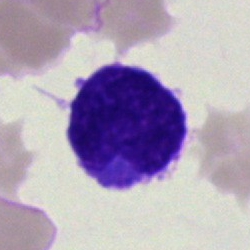
Specimen: bone marrow smear.
Morphological class: blast.